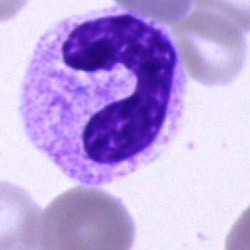Morphology consistent with a stab cell.